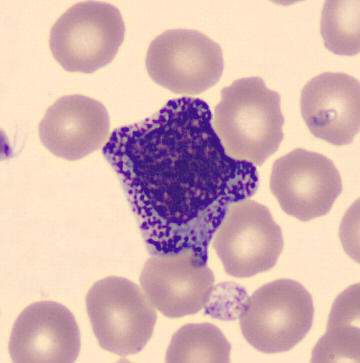 Q: What is this?
A: It is a myelocyte.